Bone marrow smear — 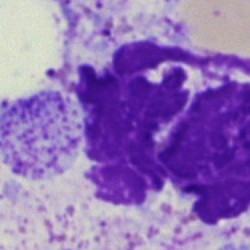

The cell shown is an artifact.